Bone marrow smear · MGG-stained:
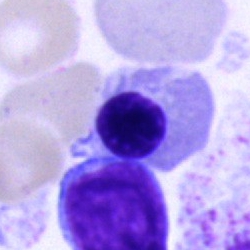Q: What is the morphological classification of this cell?
A: Nucleated red cell.